Bone marrow aspirate smear: 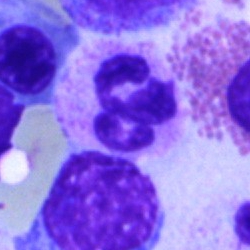Morphology consistent with a neutrophil (segmented).